Bone marrow smear — 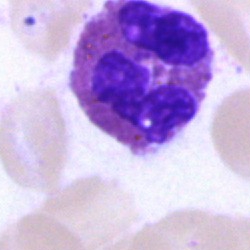Eosinophil.